Pappenheim-stained; 40× oil immersion; bone marrow aspirate smear:
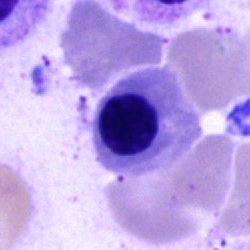Q: What type of cell is this?
A: Nucleated red cell.